Romanowsky-type stain · peripheral blood film.
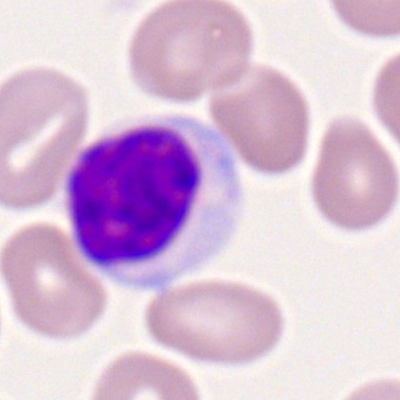
Showing a typical lymphocyte.